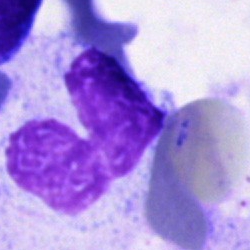

Specimen: bone marrow smear.
Morphological class: artifact.